Bone marrow smear.
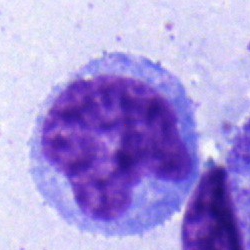 Specimen: bone marrow aspirate smear.
Cell type: monocyte.
Lineage: myeloid.